Bone marrow smear:
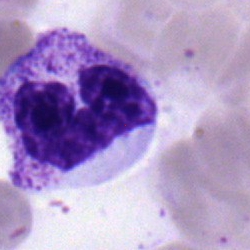Morphology consistent with a band-form neutrophil.